Bone marrow smear · image size 250×250 — 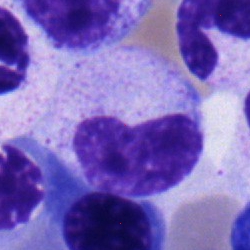 The morphological class is metamyelocyte.